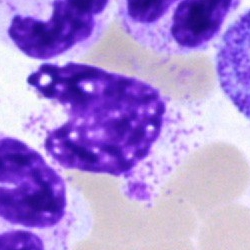Specimen: bone marrow aspirate smear.
Cell type: artefact.